250 by 250 pixels · bone marrow smear — 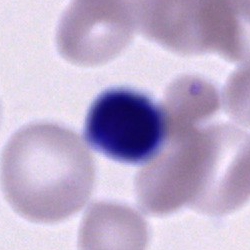
Specimen: bone marrow aspirate smear.
Morphological class: unidentifiable cell.